Bone marrow smear
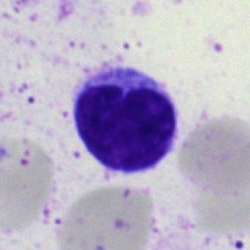 Showing a lymphocyte.